Bone marrow smear
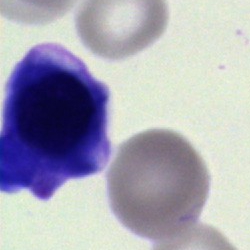Showing a nucleated red blood cell.